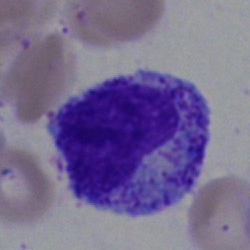
Morphological class — metamyelocyte.